Bone marrow smear; 250 by 250 pixels — 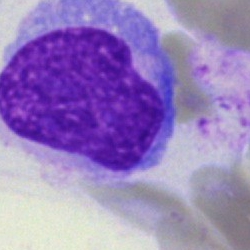 Specimen: bone marrow aspirate smear.
Classification: blast.